Bone marrow aspirate smear; May-Grünwald-Giemsa/Pappenheim stain: 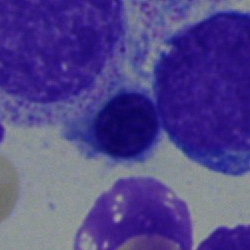 This is an erythroblast.